Cell of interest centered in the field · 40× objective, oil immersion · bone marrow aspirate smear — 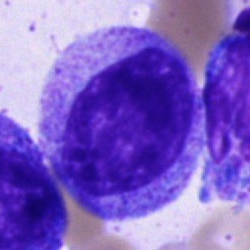
Morphology → progranulocyte.